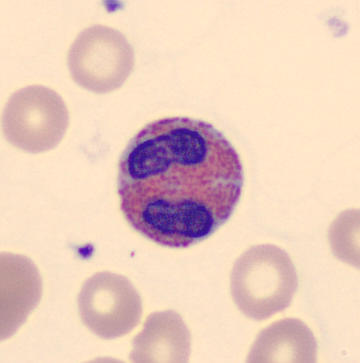 {"cell_type": "eosinophil", "lineage": "myeloid"}
Peripheral blood smear.